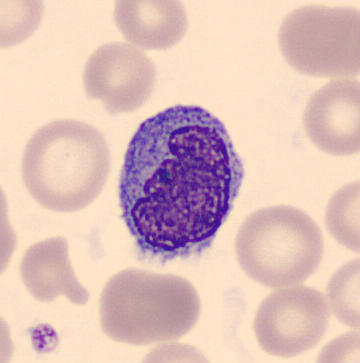The morphological class is monocyte.